Bone marrow aspirate smear; single-cell crop: 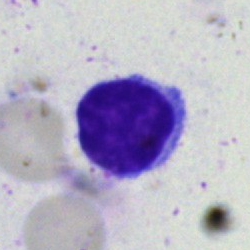

Showing a lymphocyte.